Bone marrow smear — 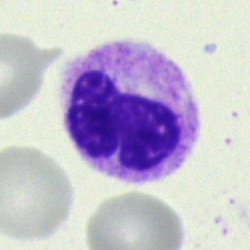

Cell at the center identified as a polymorphonuclear neutrophil.